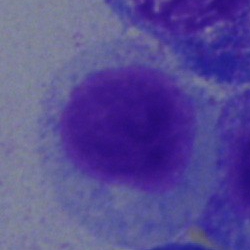

Single-cell crop from a bone marrow smear: myelocyte.